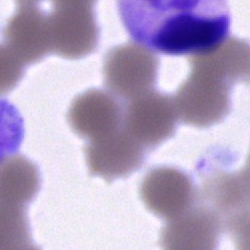
An artifact.